Bone marrow smear. 250 by 250 pixels.
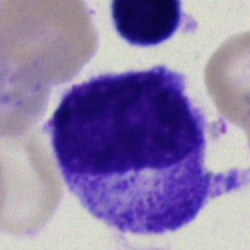
Showing a promyelocyte.